Bone marrow smear. MGG-stained — 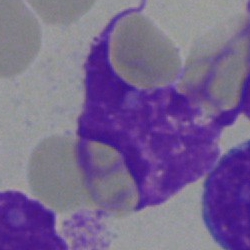 Showing an artifact.